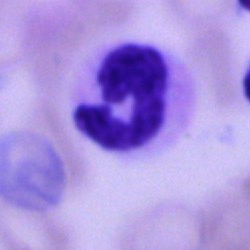 Q: Identify the cell.
A: A polymorphonuclear neutrophil.